Peripheral blood smear.
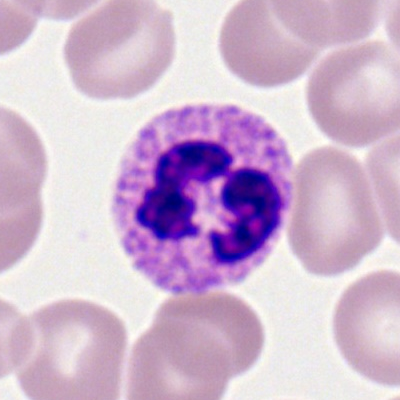The cell shown is a neutrophil (segmented).